Bone marrow aspirate smear
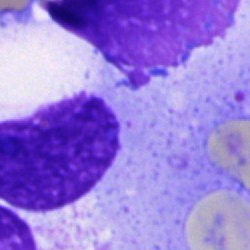

Cell at the center identified as an artifact.